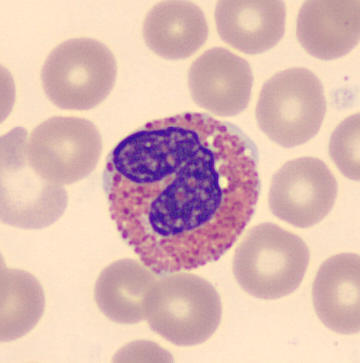

Specimen: peripheral blood smear.
Cell type: eosinophilic granulocyte.
Lineage: myeloid.